Bone marrow smear: 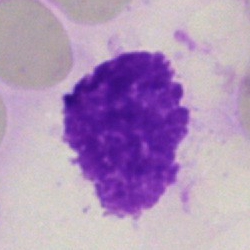 An artefact.